40× oil immersion; field centered on one cell; bone marrow smear.
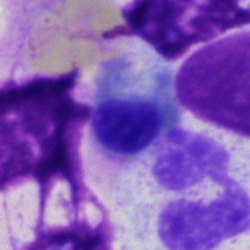 {"cell_type": "nucleated red cell", "lineage": "erythroid"}